Bone marrow aspirate smear:
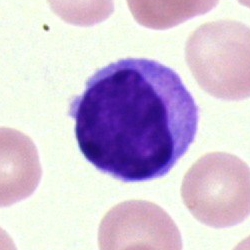 Morphology consistent with a lymphocyte.